250×250 px · cell of interest centered in the field · bone marrow aspirate smear — 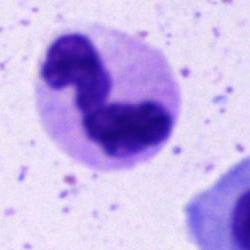

This is a neutrophil (segmented).